Single-cell crop · bone marrow smear:
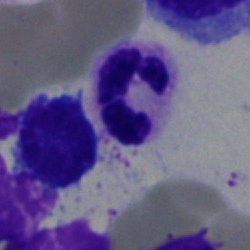 Cell at the center identified as a polymorphonuclear neutrophil.